Bone marrow aspirate smear · Pappenheim-stained — 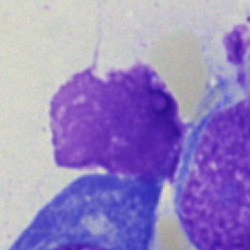
Q: What is shown here?
A: This is an artefact.